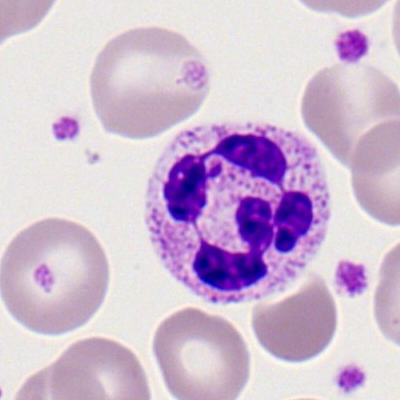

Cell type: polymorphonuclear neutrophil.